Bone marrow smear.
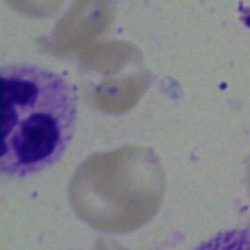

Cell = segmented neutrophil.